Bone marrow aspirate smear:
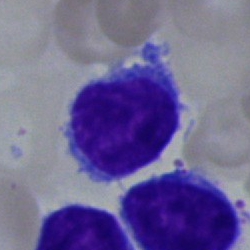
Impression → lymphocyte.